MGG-stained. 40× oil immersion. Bone marrow smear: 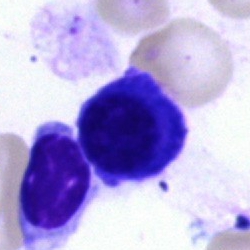
Q: What type of cell is this?
A: A normoblast.